Bone marrow aspirate smear · 40× oil immersion: 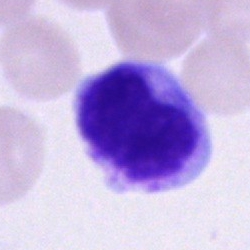
Specimen: bone marrow smear.
Cell type: unidentifiable cell.